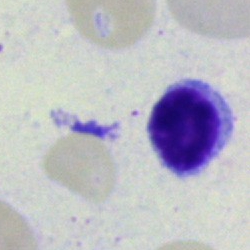

Specimen: bone marrow smear.
Classification: lymphocyte.
Lineage: lymphoid.